May-Grünwald-Giemsa/Pappenheim stain · cell of interest centered in the field · bone marrow smear.
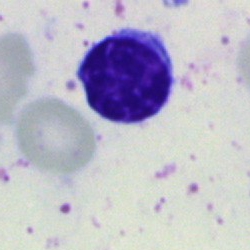

The cell is lymphocyte.